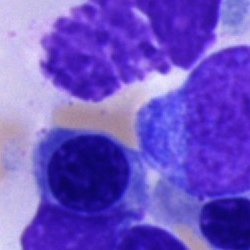 Morphology consistent with an unidentifiable cell.